Peripheral blood film; 100× oil immersion:
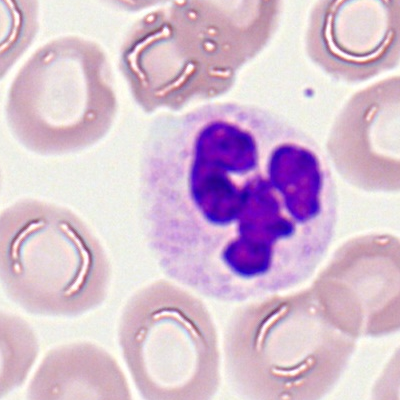

Morphological class — segmented neutrophil.